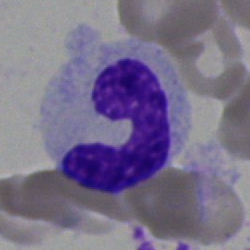

Cell at the center identified as a polymorphonuclear neutrophil.